Bone marrow aspirate smear
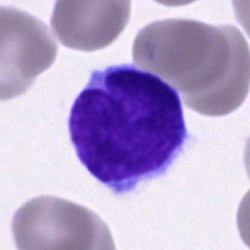 Impression — lymphocyte.